Bone marrow smear:
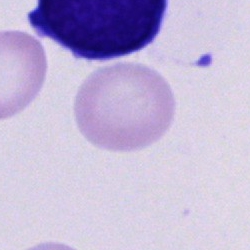

Q: What cell is this?
A: An unidentifiable cell.